Bone marrow smear · 250×250 px · cell of interest centered in the field.
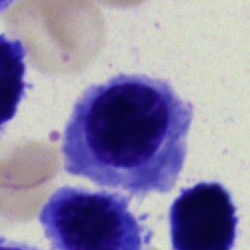
Q: What is the morphological classification of this cell?
A: It is a nucleated red cell.